Bone marrow smear. Cell of interest centered in the field:
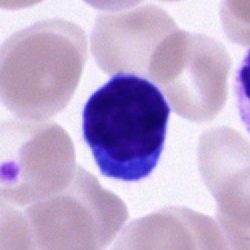
Morphological class = lymphocyte.